May-Grünwald-Giemsa/Pappenheim stain; bone marrow smear:
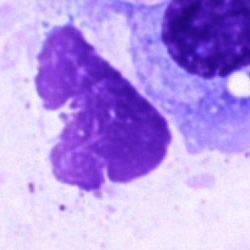

Morphology — artefact.